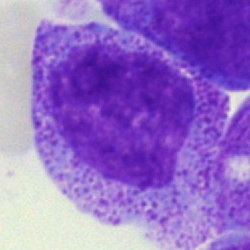
Showing a promyelocyte.